Bone marrow aspirate smear: 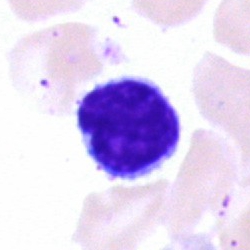
Specimen: bone marrow aspirate smear.
Classification: lymphocyte.
Lineage: lymphoid.